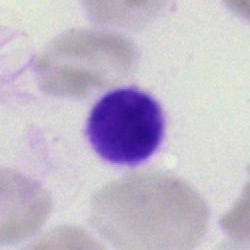
Single-cell crop from a bone marrow smear: artifact.